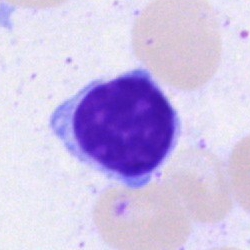

{"cell_type": "lymphocyte", "lineage": "lymphoid"}